Bone marrow aspirate smear
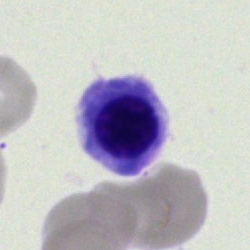

Morphological class = nucleated red blood cell.